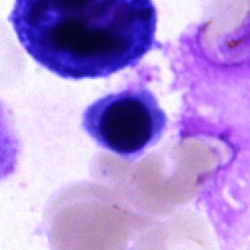

Cell type — nucleated red blood cell.